Bone marrow aspirate smear. 40× objective, oil immersion. Single-cell crop: 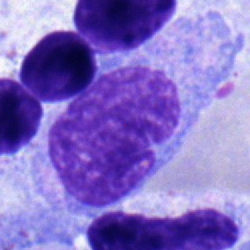 Specimen: bone marrow smear.
Classification: monocyte.
Lineage: myeloid.